Bone marrow smear: 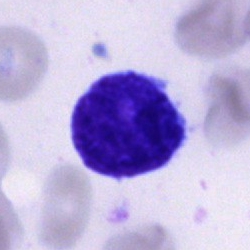

Specimen: bone marrow aspirate smear.
Classification: unidentifiable cell.